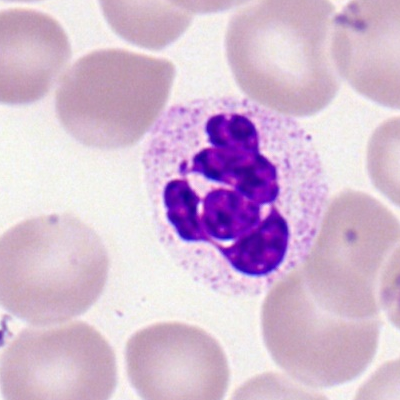 Peripheral blood smear showing a polymorphonuclear neutrophil.